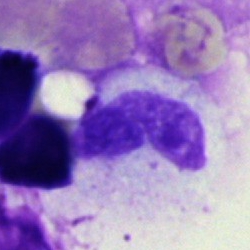

Polymorphonuclear neutrophil.